Bone marrow aspirate smear:
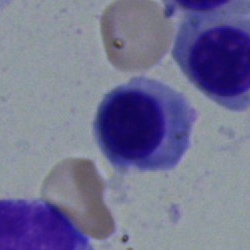A normoblast.